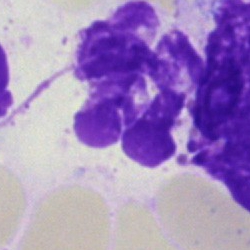
Specimen: bone marrow aspirate smear.
Classification: artefact.